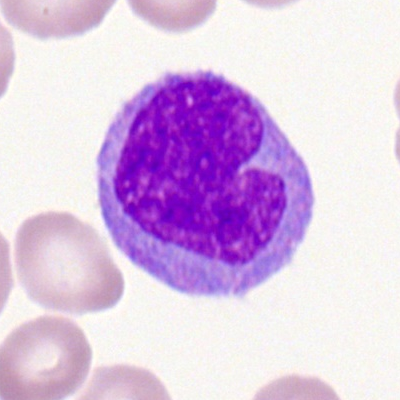 The cell shown is a monocyte.